Bone marrow aspirate smear — 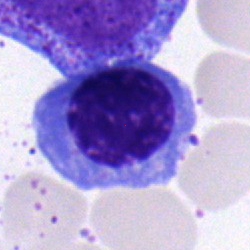

Q: What type of cell is this?
A: It is a normoblast.